May-Grünwald-Giemsa stain. Bone marrow aspirate smear.
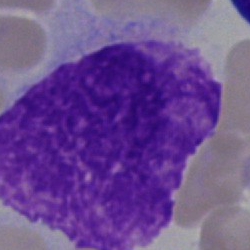

Morphology consistent with an artefact.